Bone marrow smear:
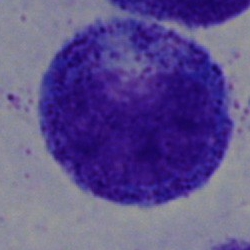 Progranulocyte.